Bone marrow smear · 40× oil immersion
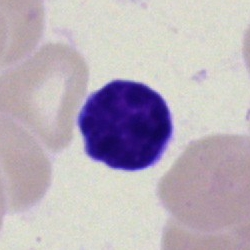
Cell type = lymphocyte.